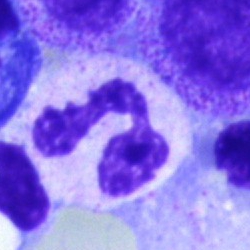

Specimen: bone marrow smear.
Cell: neutrophil (segmented).
Lineage: myeloid.